Bone marrow smear · 250×250:
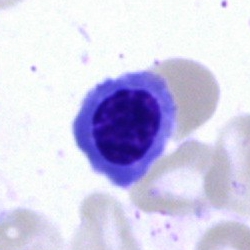
Showing a nucleated red blood cell.